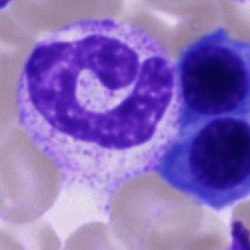 Showing a band neutrophil.